Bone marrow smear:
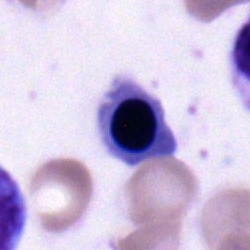 Erythroblast.